Bone marrow aspirate smear — 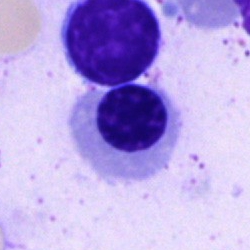 Specimen: bone marrow aspirate smear.
Classification: nucleated red blood cell.